Bone marrow smear.
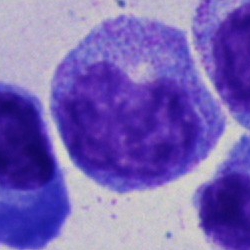
Specimen: bone marrow aspirate smear.
Classification: progranulocyte.